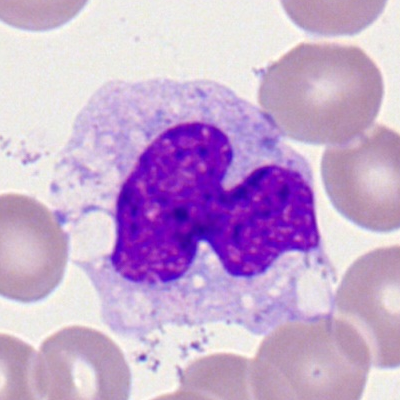

Peripheral blood film, cell at the center — monocyte.